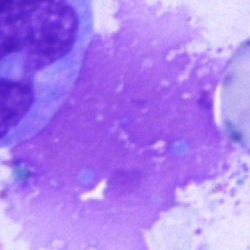Classification: artifact.